Cell of interest centered in the field · May-Grünwald-Giemsa stain · bone marrow aspirate smear.
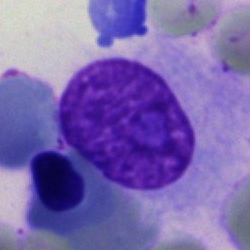 Q: What is shown here?
A: Artefact.